Bone marrow aspirate smear
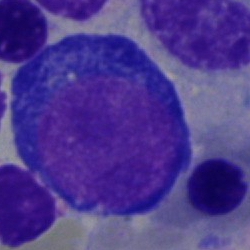Specimen: bone marrow smear.
Morphological class: pronormoblast.
Lineage: erythroid.